Bone marrow aspirate smear.
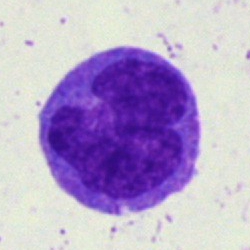Cell at the center identified as a monocyte.